Peripheral blood smear.
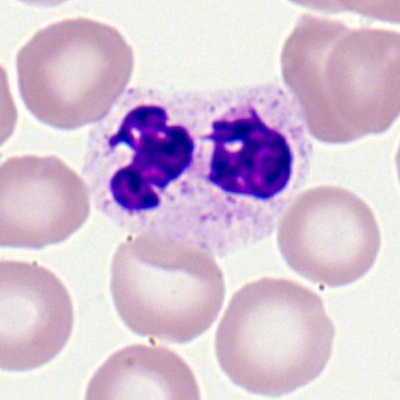 Cell — neutrophil (segmented).